Bone marrow smear · single-cell crop · Pappenheim-stained
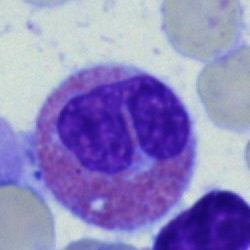 Morphological class: eosinophil.